Bone marrow smear.
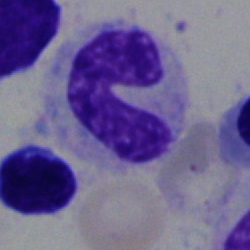

Band-form neutrophil.